Bone marrow smear:
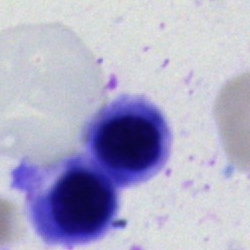 Classification = erythroblast.